Bone marrow smear: 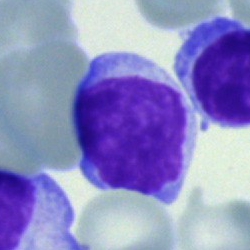 Cell type — lymphocyte.